Bone marrow smear: 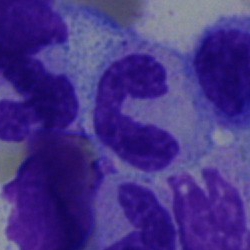

Q: Which cell type is shown here?
A: Band-form neutrophil.